Field centered on one cell. Bone marrow smear:
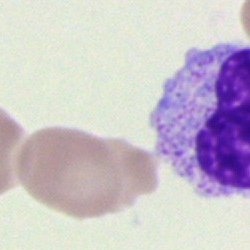Morphology consistent with an unidentifiable cell.